Field centered on one cell. Bone marrow smear.
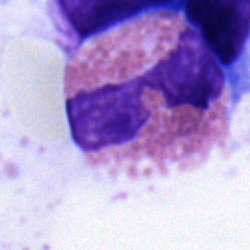 The cell is eosinophil.